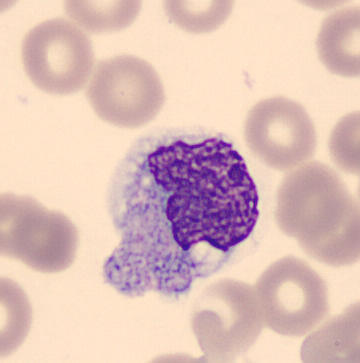 Morphological class — monocyte.